Single-cell crop · bone marrow smear.
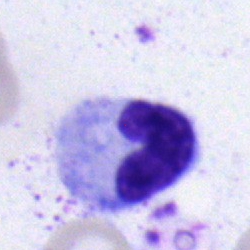 Specimen: bone marrow smear.
Morphological class: neutrophil (band).